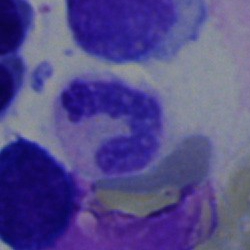

Q: Which cell type is shown here?
A: A segmented neutrophil.